Cell of interest centered in the field · bone marrow aspirate smear · MGG-stained: 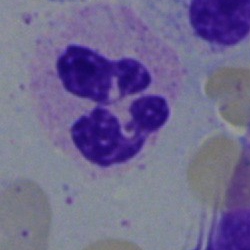
Cell = neutrophil (segmented).